MGG-stained; bone marrow smear:
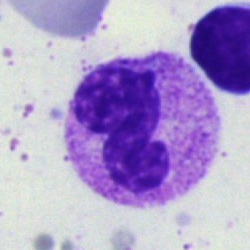
Showing a neutrophil (segmented).